Bone marrow smear: 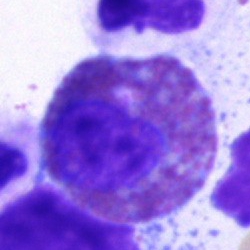
This is an eosinophil.